Single-cell crop. 250×250. Bone marrow aspirate smear
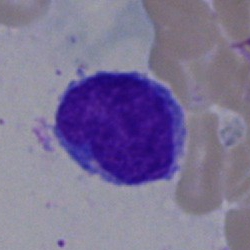Cell — blast.